Image size 250×250 · bone marrow aspirate smear:
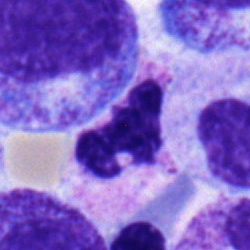Morphology → segmented neutrophil.